Peripheral blood film — 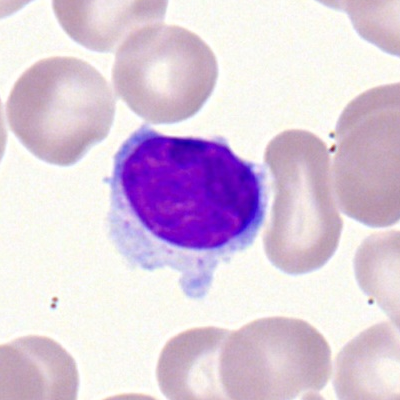

The cell shown is a lymphocyte.